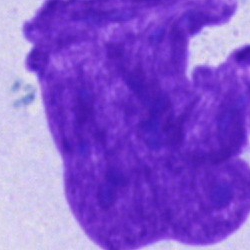Specimen: bone marrow smear.
Morphological class: artifact.